Bone marrow smear — 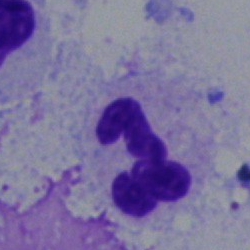This is a polymorphonuclear neutrophil.